Bone marrow smear
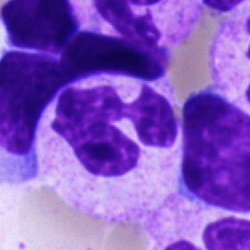

Segmented neutrophil.